Field centered on one cell. Bone marrow smear. MGG-stained
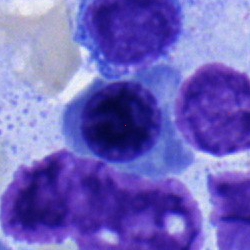 The cell shown is an erythroblast.